Bone marrow smear — 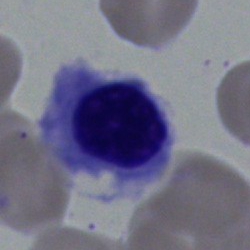 Impression → normoblast.